Bone marrow aspirate smear.
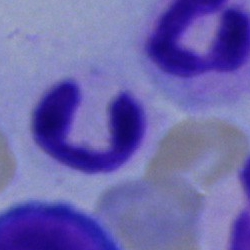Q: What cell is this?
A: A neutrophil (segmented).